Bone marrow smear
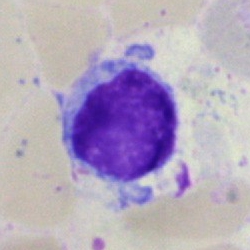

The cell shown is a lymphocyte.